Bone marrow aspirate smear: 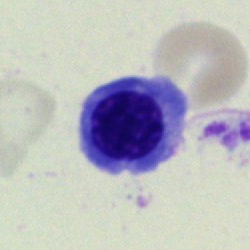

The classification is nucleated red blood cell.